Brightfield, 100× oil-immersion objective. Peripheral blood smear.
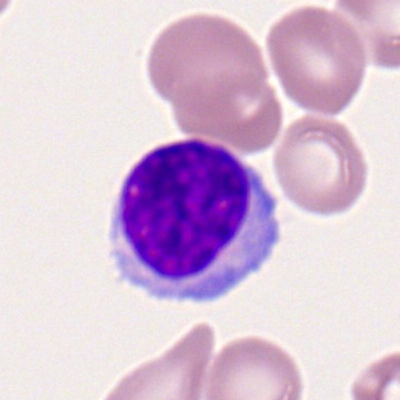 Morphology consistent with a lymphocyte.